Bone marrow aspirate smear
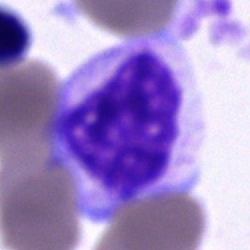Morphology consistent with a monocyte.